250 by 250 pixels. Bone marrow smear — 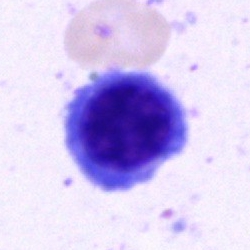
Q: What is the morphological classification of this cell?
A: This is a progranulocyte.